Bone marrow aspirate smear · cell of interest centered in the field: 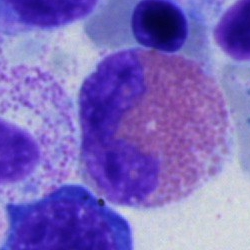
Specimen: bone marrow aspirate smear.
Morphological class: eosinophil.
Lineage: myeloid.